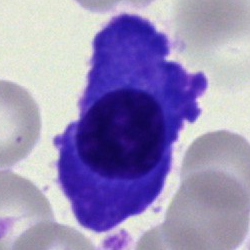
Single-cell crop from a bone marrow smear: plasmacyte.